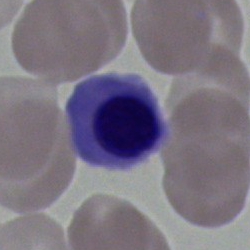The cell shown is an erythroblast.